Brightfield microscopy, 40× oil immersion · bone marrow smear.
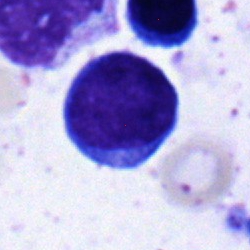Morphological class = blast.